Bone marrow smear: 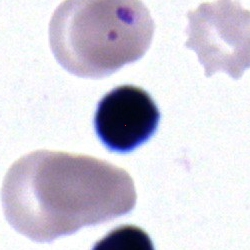This is a lymphocyte.